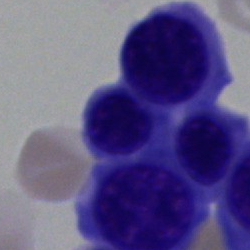Specimen: bone marrow smear.
Classification: normoblast.